Bone marrow aspirate smear.
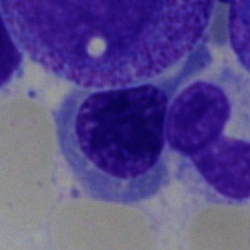Classification — normoblast.